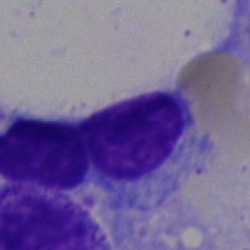Classification — lymphocyte.